Single-cell crop · 400×400 · peripheral blood film:
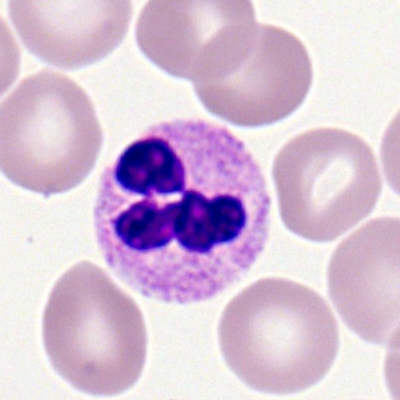 Cell type = neutrophil (segmented).